Bone marrow smear
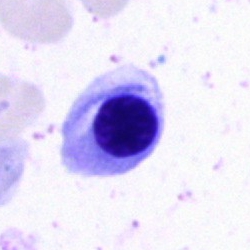The morphological class is nucleated red blood cell.